Bone marrow aspirate smear
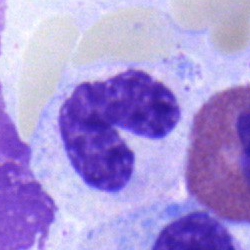
Showing a band-form neutrophil.